Bone marrow aspirate smear; May-Grünwald-Giemsa stain: 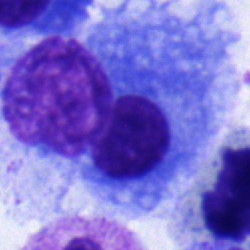

Classification = plasmacyte.